Bone marrow aspirate smear
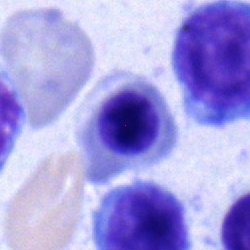The cell type is normoblast.